Bone marrow aspirate smear
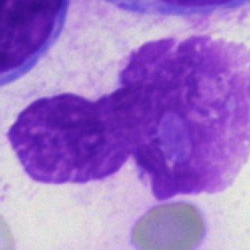 Specimen: bone marrow aspirate smear.
Cell: artifact.